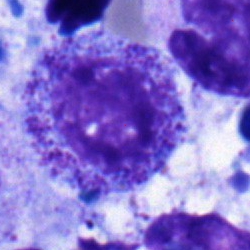
A promyelocyte.